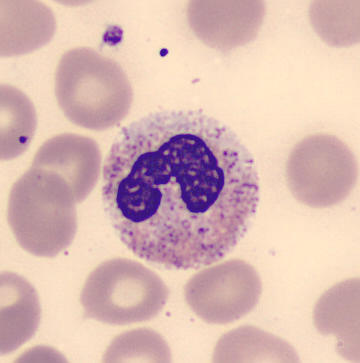
Acquisition: MGG stain · peripheral blood film.
This is a neutrophil (band).